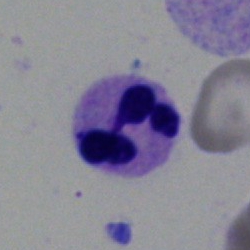 A segmented neutrophil.